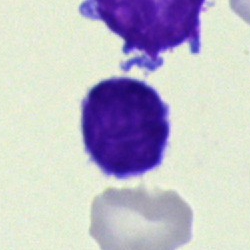

This is a lymphocyte.